Brightfield microscopy, 40× oil immersion. Bone marrow aspirate smear — 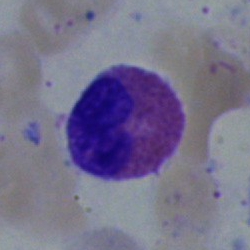 The cell is eosinophilic granulocyte.